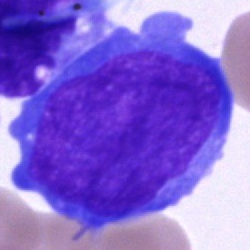
Q: What cell is this?
A: A blast.